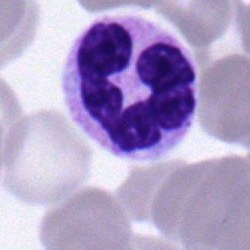

Cell at the center identified as a polymorphonuclear neutrophil.